Bone marrow smear. Image size 250×250. Brightfield, 40× oil-immersion objective — 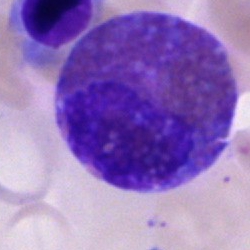The cell shown is an eosinophil.